Bone marrow aspirate smear; 40× objective, oil immersion; MGG-stained — 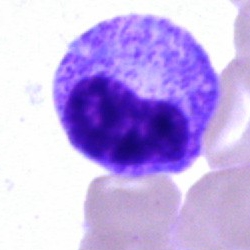

This is a metamyelocyte.